Bone marrow aspirate smear; 250×250.
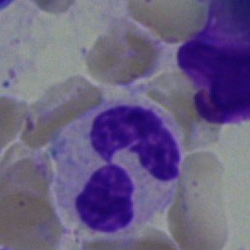 Morphology — segmented neutrophil.